Bone marrow aspirate smear — 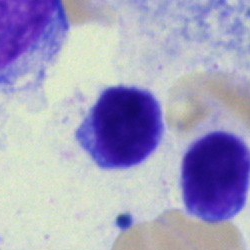 Specimen: bone marrow aspirate smear.
Cell: lymphocyte.